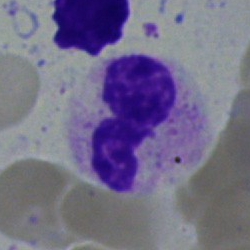The cell type is neutrophil (segmented).